Pappenheim-stained · bone marrow smear: 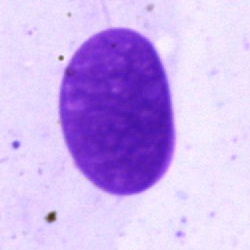
Impression — artifact.